Peripheral blood smear
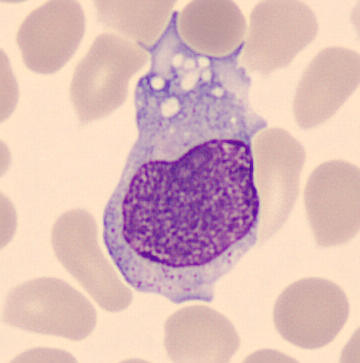

Identified as a monocyte.